Peripheral blood smear
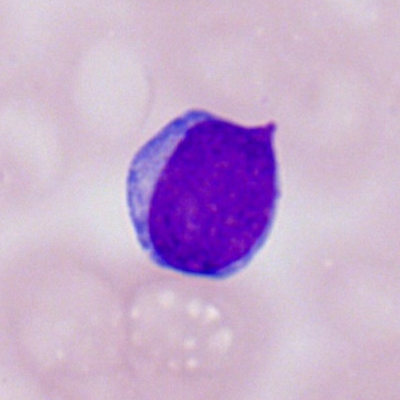 Cell at the center identified as a myeloblast.